250 by 250 pixels. Bone marrow smear — 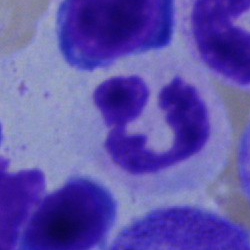
The cell shown is a segmented neutrophil.